Bone marrow aspirate smear — 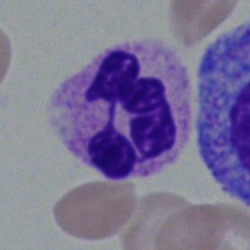Q: Identify the cell.
A: This is a polymorphonuclear neutrophil.